250×250. Bone marrow smear
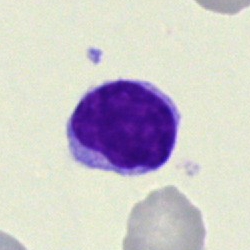
This is a lymphocyte.